Bone marrow smear — 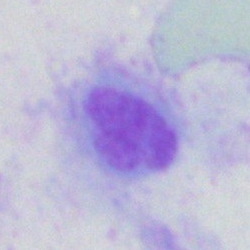

Artefact.